Bone marrow smear · 250 by 250 pixels
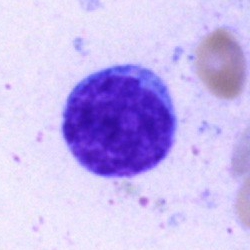

{"cell_type": "lymphocyte"}